Bone marrow smear — 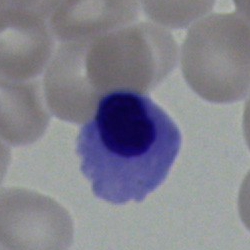 Q: What is shown here?
A: This is an erythroblast.